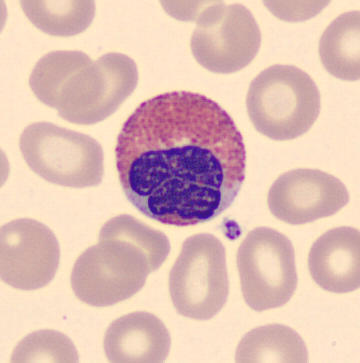
This is an eosinophil. Acquisition: Peripheral blood film.